Bone marrow aspirate smear
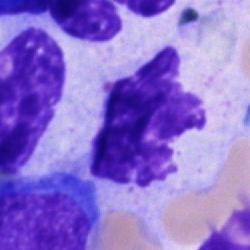The morphological class is unidentifiable cell.